Bone marrow aspirate smear. Pappenheim-stained — 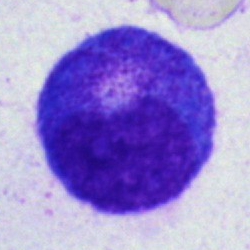
The cell shown is a promyelocyte.